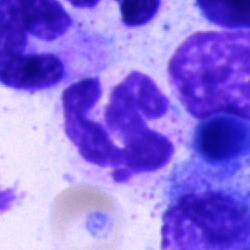 A polymorphonuclear neutrophil.